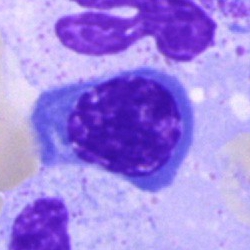This is a nucleated red cell.